Bone marrow smear: 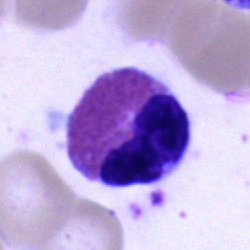 This is an eosinophil.